May-Grünwald-Giemsa/Pappenheim stain; bone marrow aspirate smear; 250×250 px
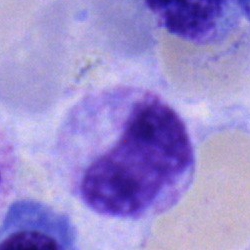
Showing a metamyelocyte.